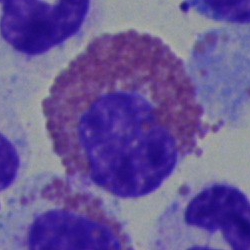Classification — eosinophil.